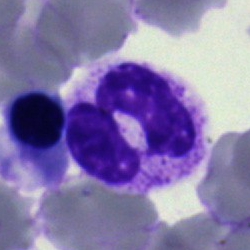Bone marrow aspirate smear, cell at the center — neutrophil (segmented).